Bone marrow aspirate smear
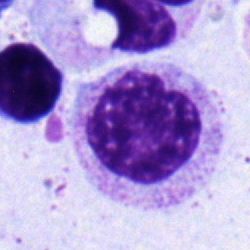 Specimen: bone marrow smear.
Cell type: myelocyte.